May-Grünwald-Giemsa stain · bone marrow aspirate smear.
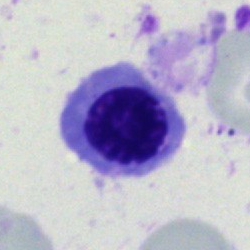
This is an erythroblast.